Bone marrow aspirate smear: 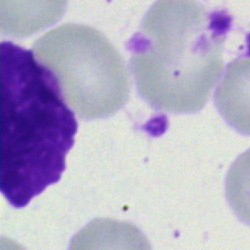

Cell — artifact.